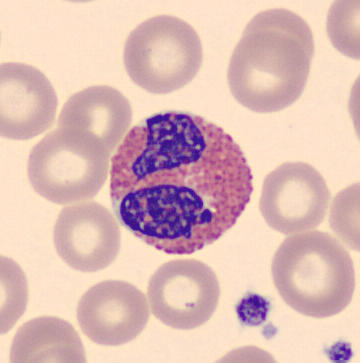 Acquisition: 360×363 px · cropped around one cell · peripheral blood smear.

Classification — eosinophil.